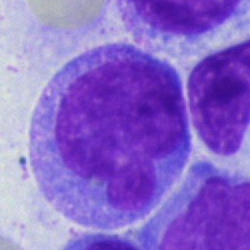

Bone marrow aspirate smear, cell at the center — monocyte.